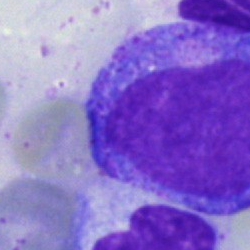
{"cell_type": "promyelocyte", "lineage": "myeloid"}